Brightfield, 40× oil-immersion objective. Bone marrow smear
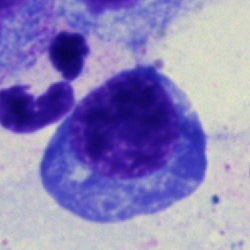 Cell type: plasmacyte.